Bone marrow aspirate smear:
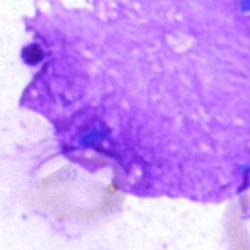Specimen: bone marrow smear.
Morphological class: artefact.